MGG-stained; bone marrow smear; 250×250 px: 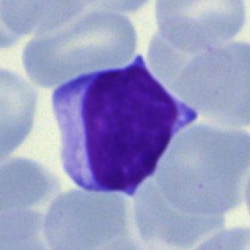
A lymphocyte.